Bone marrow smear; May-Grünwald-Giemsa stain; 250×250.
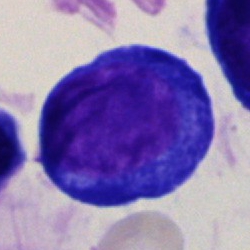

Impression — pronormoblast.